Bone marrow aspirate smear.
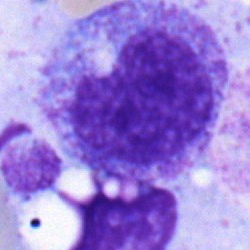
Q: Which cell type is shown here?
A: It is a myelocyte.